Bone marrow smear:
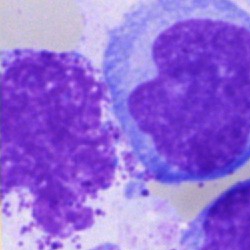Showing an artefact.